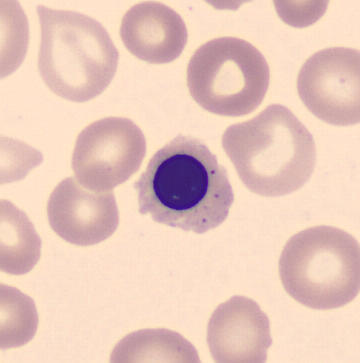 Q: What is the morphological classification of this cell?
A: Nucleated red cell.

Image: Automated cell imaging (CellaVision DM96); peripheral blood film.